Bone marrow smear — 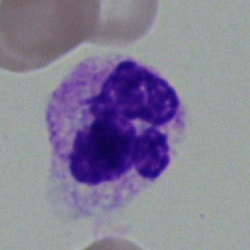 Cell type: polymorphonuclear neutrophil.